Peripheral blood film · CellaVision DM96 digital cell image · May-Grünwald-Giemsa-stained.
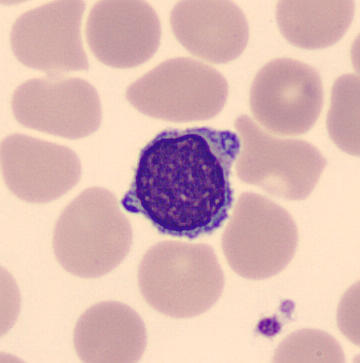

Cell: lymphocyte.